Cropped around one cell · bone marrow aspirate smear.
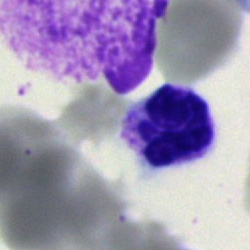The cell shown is a neutrophil (segmented).